Bone marrow smear:
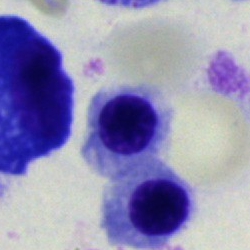An erythroblast.